Bone marrow smear.
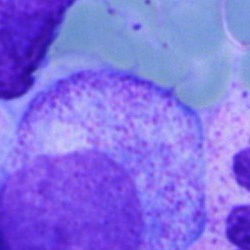
Morphology — promyelocyte.